May-Grünwald-Giemsa/Pappenheim stain. Bone marrow smear: 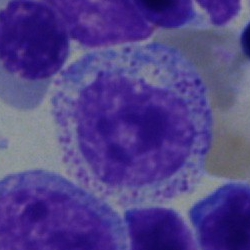

Q: What is shown here?
A: It is a myelocyte.